Bone marrow aspirate smear: 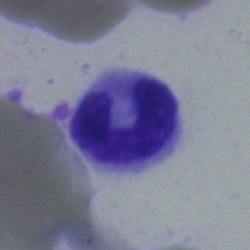

Morphological class: band-form neutrophil.